Bone marrow smear:
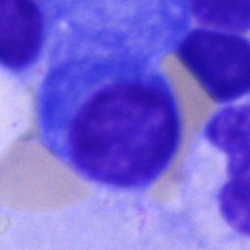

Morphology → plasma cell.